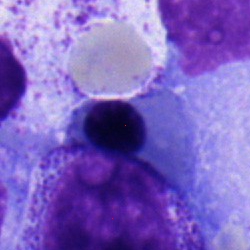 This is a nucleated red cell.